Bone marrow smear
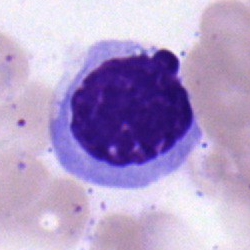Specimen: bone marrow smear.
Morphological class: erythroblast.
Lineage: erythroid.